Bone marrow aspirate smear — 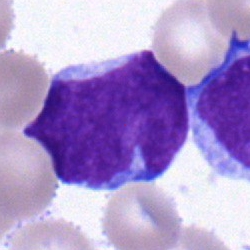
Morphology consistent with a blast cell.